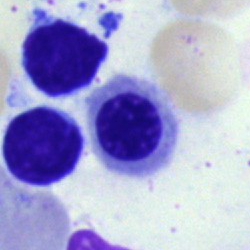Classification = nucleated red cell.